MGG-stained. Bone marrow aspirate smear. 250×250 — 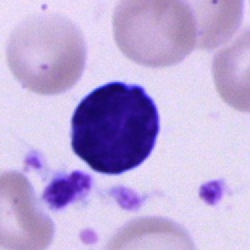 The classification is lymphocyte.